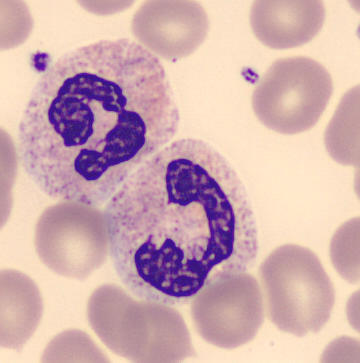Q: Which cell type is shown here?
A: This is a polymorphonuclear neutrophil.